Bone marrow aspirate smear:
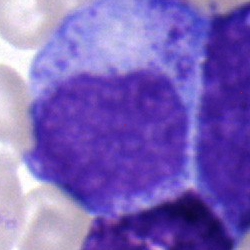

A myelocyte.